Bone marrow aspirate smear; brightfield, 40× oil-immersion objective:
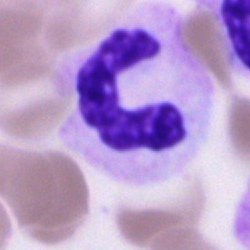 The cell shown is a neutrophil (band).